Brightfield microscopy, 40× oil immersion; bone marrow aspirate smear
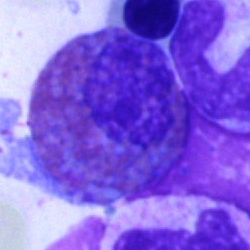

Classification: eosinophilic granulocyte.